Bone marrow aspirate smear · 40× objective, oil immersion.
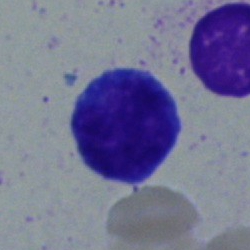

Impression → lymphocyte.